Bone marrow smear · MGG-stained.
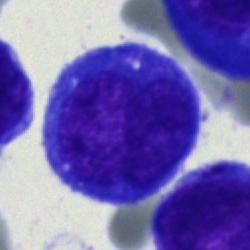

A blast.